Bone marrow smear:
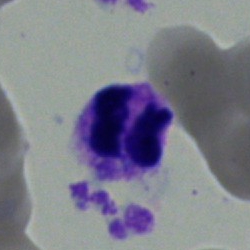Impression — polymorphonuclear neutrophil.